Bone marrow smear. 250×250 px. 40× oil immersion: 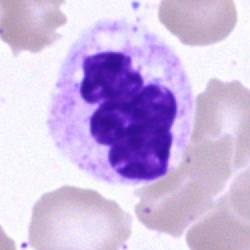
Specimen: bone marrow aspirate smear.
Classification: neutrophil (segmented).
Lineage: myeloid.